MGG-stained · 250×250 · bone marrow aspirate smear: 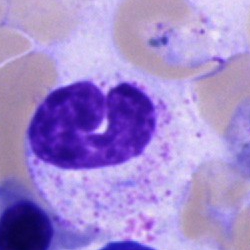 Cell = band neutrophil.